Peripheral blood film; Romanowsky-stained; M8 digital microscope (Precipoint), 100× oil immersion: 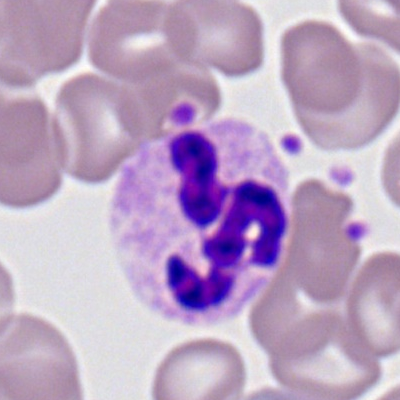Specimen: peripheral blood film.
Classification: polymorphonuclear neutrophil.
Lineage: myeloid.